Bone marrow aspirate smear
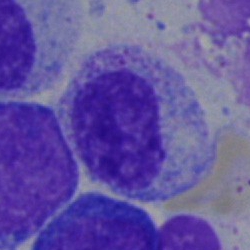

The classification is myelocyte.